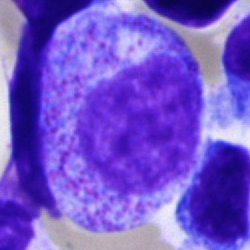The classification is progranulocyte.